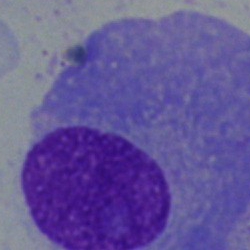Morphology — plasmacyte.